250×250; bone marrow smear; May-Grünwald-Giemsa stain.
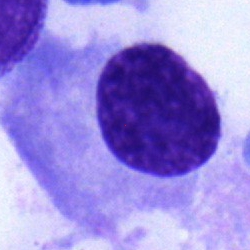Q: Identify the cell.
A: A plasmacyte.